Single-cell crop · bone marrow aspirate smear:
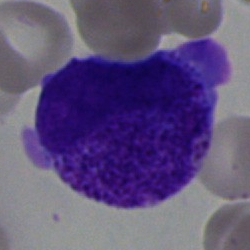
A blast cell.